Cropped around one cell · bone marrow aspirate smear · May-Grünwald-Giemsa stain — 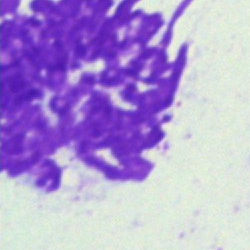

Cell at the center identified as an artefact.